Bone marrow smear:
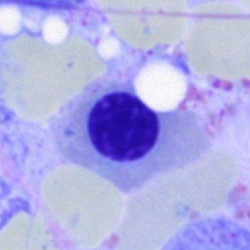 Morphology consistent with a nucleated red blood cell.